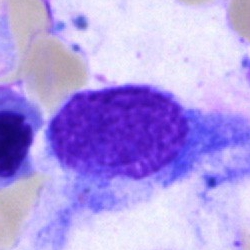
Classification: artifact.